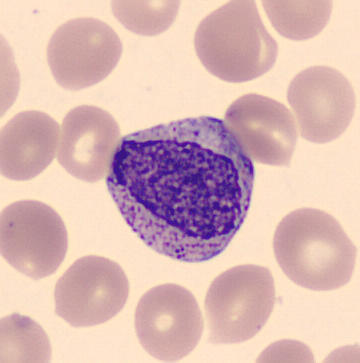
Specimen: peripheral blood smear.
Cell: myelocyte.